Single-cell crop. Bone marrow smear. 250 by 250 pixels
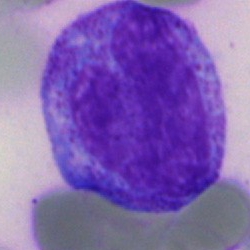

Specimen: bone marrow aspirate smear.
Cell type: promyelocyte.
Lineage: myeloid.